Bone marrow smear — 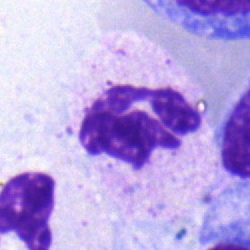
Specimen: bone marrow smear.
Classification: neutrophil (segmented).